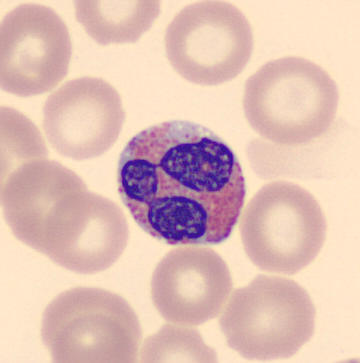{"cell_type": "eosinophilic granulocyte", "lineage": "myeloid"}